Field centered on one cell. Bone marrow aspirate smear
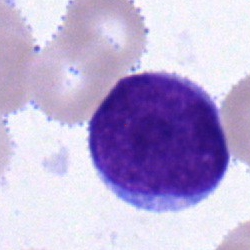 Cell at the center identified as a blast.